40× oil immersion · bone marrow aspirate smear
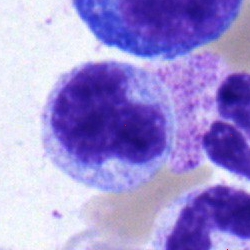 Morphology → monocyte.